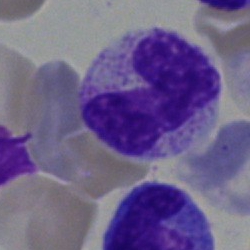 Classification — band-form neutrophil.